Bone marrow aspirate smear:
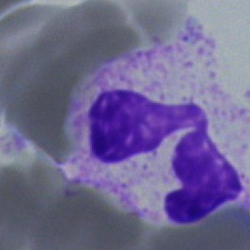

This is a neutrophil (segmented).